Bone marrow aspirate smear — 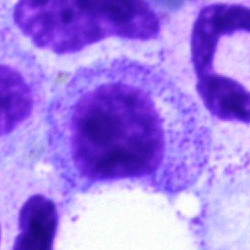
Cell type: myelocyte.